Bone marrow aspirate smear
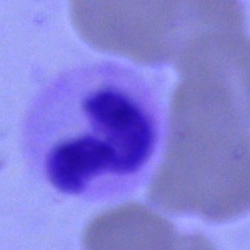 Cell type = segmented neutrophil.